Cell of interest centered in the field. Bone marrow smear: 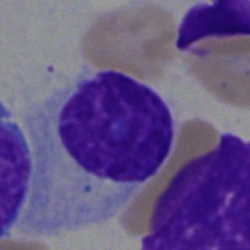Q: Identify the cell.
A: It is a plasma cell.